250×250 px. May-Grünwald-Giemsa stain. Bone marrow smear — 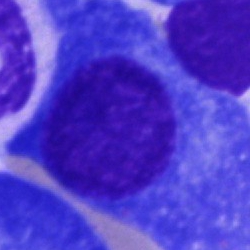Morphology — plasmacyte.